Bone marrow smear; May-Grünwald-Giemsa/Pappenheim stain — 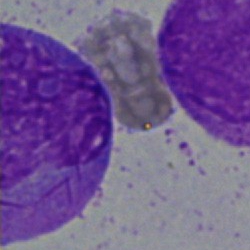
Cell with bundled Auer rods.